Bone marrow smear · May-Grünwald-Giemsa stain · cell of interest centered in the field.
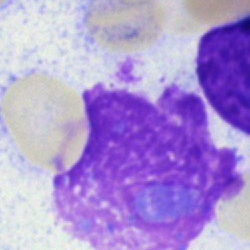
Cell = artefact.